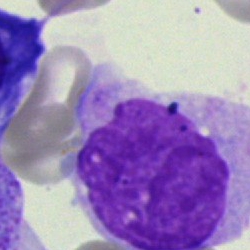{"cell_type": "monocyte", "lineage": "myeloid"}